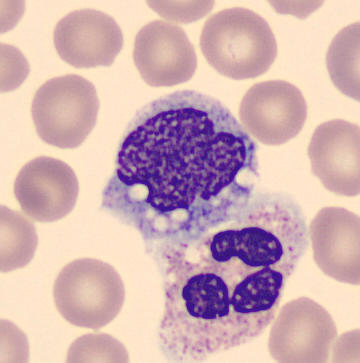
Image: Peripheral blood film · cropped around one cell · 360×363 px.

Morphology — monocyte.